Peripheral blood smear
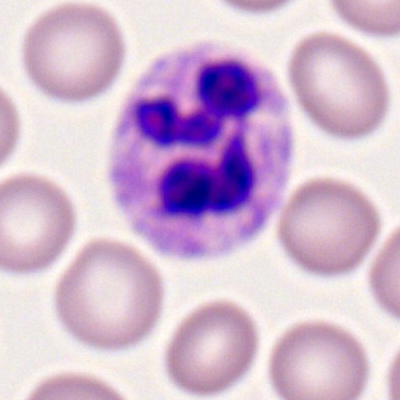This is a polymorphonuclear neutrophil.